Bone marrow smear · brightfield microscopy, 40× oil immersion:
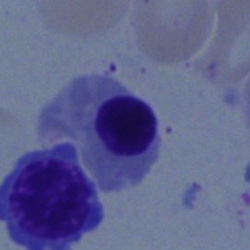
Specimen: bone marrow aspirate smear.
Classification: nucleated red blood cell.
Lineage: erythroid.